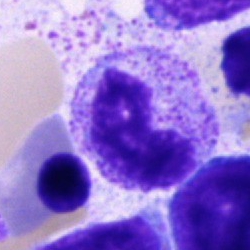

Morphological class — metamyelocyte.